Bone marrow aspirate smear. MGG-stained.
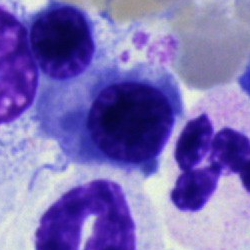Morphological class = nucleated red cell.